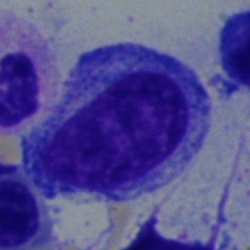
The morphological class is promyelocyte.